MGG-stained · bone marrow aspirate smear · single-cell crop
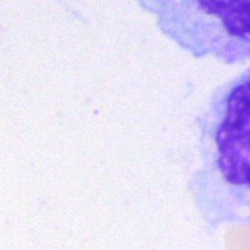 This is an artifact.